250×250; bone marrow smear.
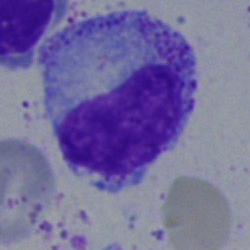Showing a metamyelocyte.